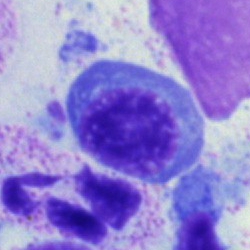
Classification = erythroblast.